MGG-stained. Cell of interest centered in the field. Bone marrow smear.
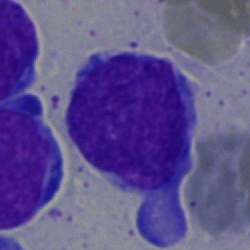

This is a blast cell.